Bone marrow smear; 40× objective, oil immersion; 250×250 — 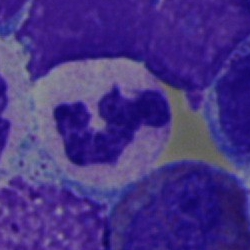 {"cell_type": "polymorphonuclear neutrophil", "lineage": "myeloid"}